Bone marrow aspirate smear · 250×250 px — 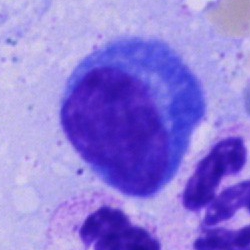 The cell shown is a plasmacyte.